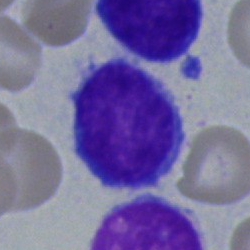Classification — lymphocyte.